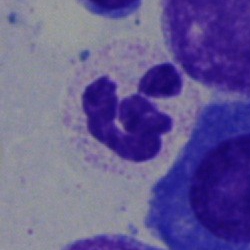
Segmented neutrophil.